Bone marrow smear.
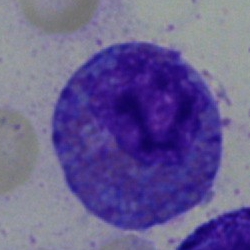
Q: What cell is this?
A: This is an eosinophil.